Bone marrow smear — 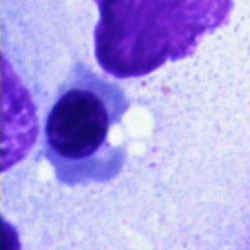

Q: What is shown here?
A: Erythroblast.